Bone marrow smear
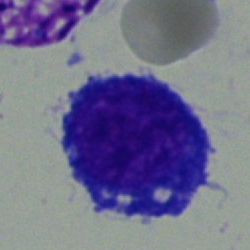

The morphological class is proerythroblast.